Bone marrow smear. 40× oil immersion.
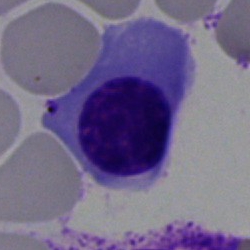Morphology → nucleated red cell.